Bone marrow aspirate smear · single-cell crop · May-Grünwald-Giemsa/Pappenheim stain — 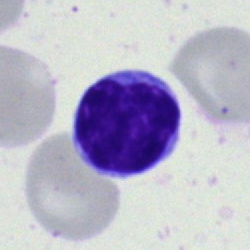 Morphology → lymphocyte.